Brightfield microscopy, 40× oil immersion. 250×250 px. Bone marrow smear.
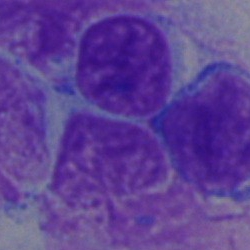 The cell shown is a lymphocyte.